Bone marrow smear: 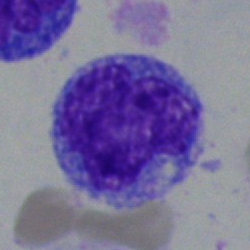
Specimen: bone marrow smear.
Classification: blast cell.